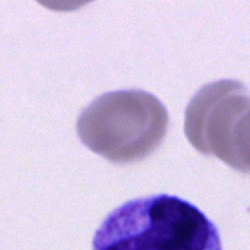 Cell type: unidentifiable cell.